Bone marrow smear.
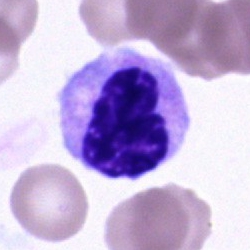The cell is polymorphonuclear neutrophil.